Bone marrow smear — 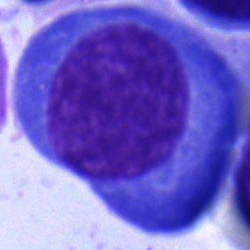 This is a plasma cell.